Bone marrow smear — 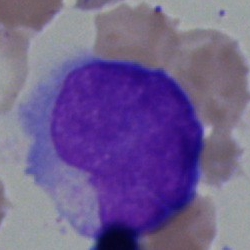 The cell is blast.